Bone marrow aspirate smear:
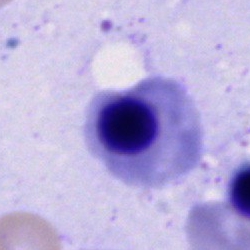Specimen: bone marrow aspirate smear.
Cell type: erythroblast.
Lineage: erythroid.